Bone marrow smear.
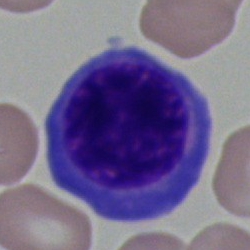
Classification — nucleated red blood cell.